Bone marrow smear.
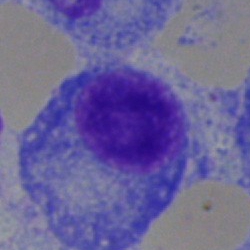
Showing a plasma cell.